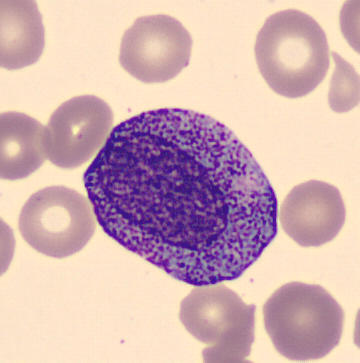
Identified as a promyelocyte.
Preparation: Peripheral blood smear.